Peripheral blood film.
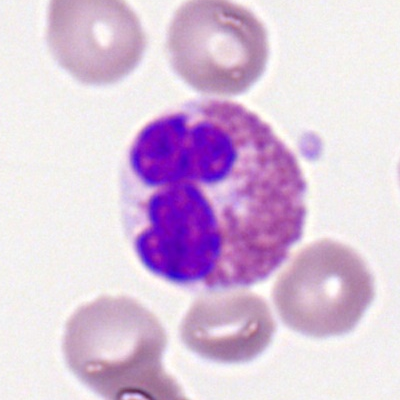

Q: What cell is this?
A: Eosinophilic granulocyte.